Bone marrow smear
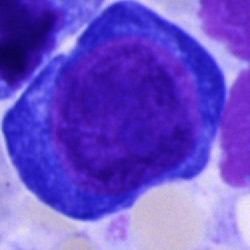Morphological class — pronormoblast.